250×250 px. Bone marrow smear:
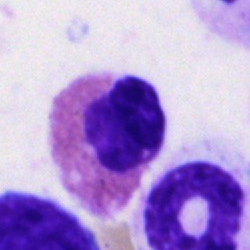 Morphology consistent with an eosinophilic granulocyte.